Bone marrow smear
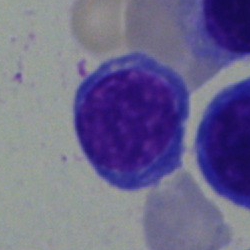This is an erythroblast.